Bone marrow smear — 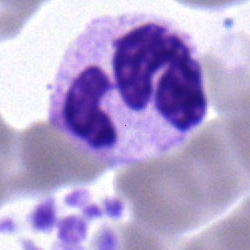 Q: What type of cell is this?
A: A segmented neutrophil.